Bone marrow smear
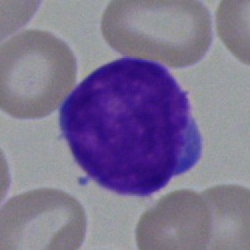 The morphological class is blast.